Bone marrow aspirate smear; brightfield microscopy, 40× oil immersion:
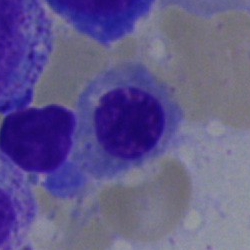

A nucleated red blood cell.